Bone marrow aspirate smear
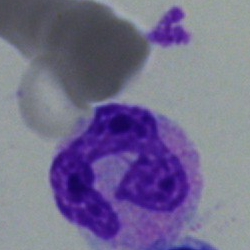Showing a neutrophil (segmented).